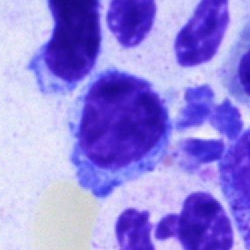Cell at the center identified as a lymphocyte.